Bone marrow aspirate smear.
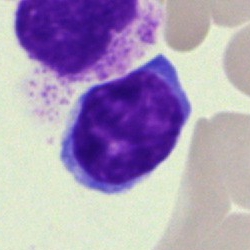 Specimen: bone marrow aspirate smear.
Morphological class: lymphocyte.
Lineage: lymphoid.